Bone marrow smear — 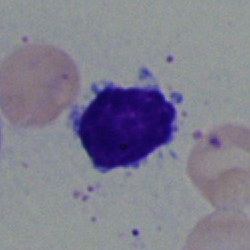 This is a lymphocyte.